Bone marrow aspirate smear:
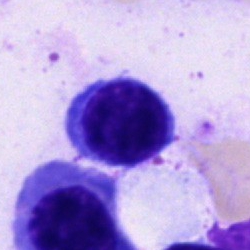
Showing a lymphocyte.